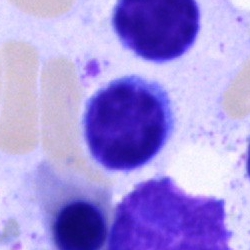

Morphological class = lymphocyte.